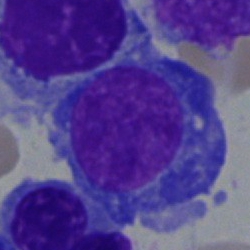
Q: What cell is this?
A: Plasmacyte.